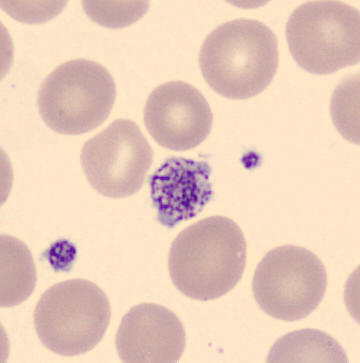
Q: What is this?
A: This is a thrombocyte. Preparation: Peripheral blood smear.